Bone marrow aspirate smear. Cropped around one cell
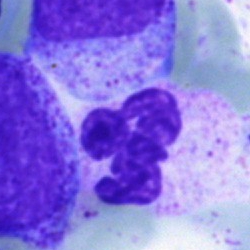Morphological class: polymorphonuclear neutrophil.